Bone marrow aspirate smear.
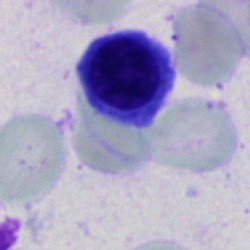

Morphology → nucleated red blood cell.